Bone marrow smear: 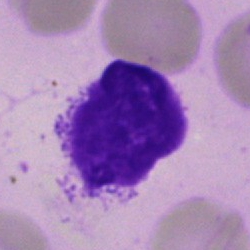 Q: What is shown here?
A: This is an artefact.